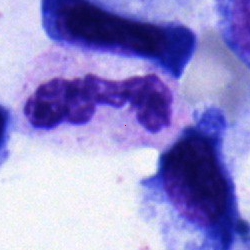 A segmented neutrophil on a bone marrow smear.